Bone marrow smear.
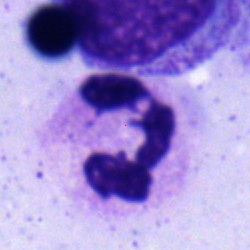

Specimen: bone marrow aspirate smear.
Cell: neutrophil (segmented).
Lineage: myeloid.